Bone marrow smear
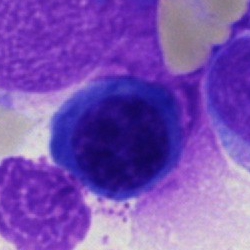Nucleated red cell.